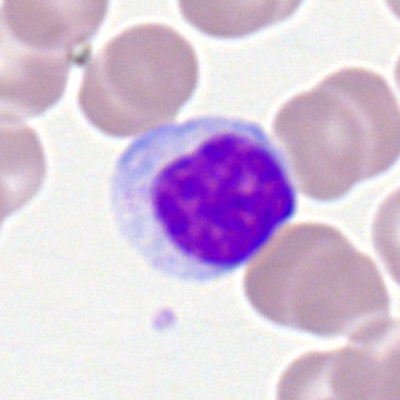

Showing a typical lymphocyte.